Bone marrow smear.
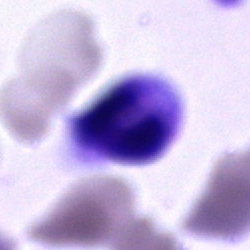Unidentifiable cell.